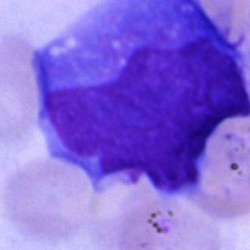 Cell at the center identified as a blast.